Peripheral blood smear: 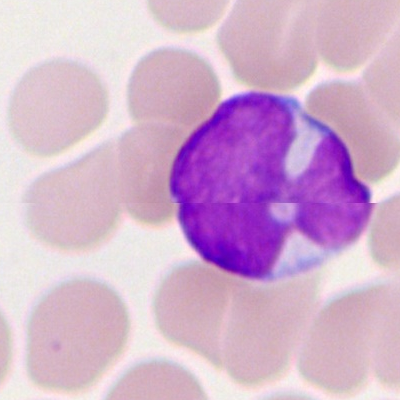Classification = myeloid blast.